Bone marrow smear
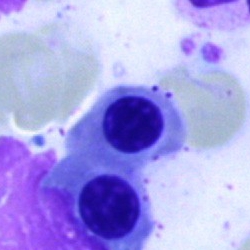Q: Identify the cell.
A: An erythroblast.